Image size 250×250. May-Grünwald-Giemsa stain. Bone marrow smear
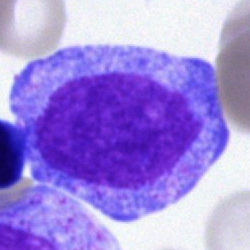Specimen: bone marrow aspirate smear.
Classification: progranulocyte.
Lineage: myeloid.